May-Grünwald-Giemsa/Pappenheim stain · bone marrow aspirate smear — 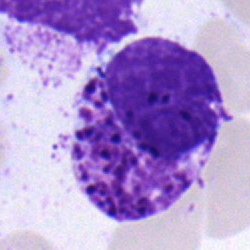

Impression — basophilic granulocyte.